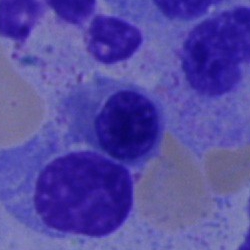 Bone marrow aspirate smear, cell at the center — erythroblast.